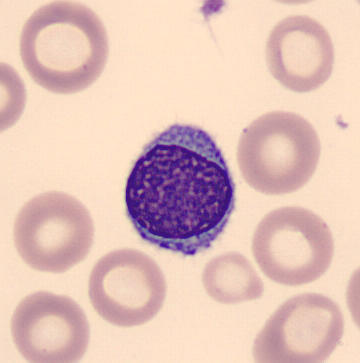

Identified as a lymphocyte.

Preparation: Peripheral blood film. CellaVision DM96.